Bone marrow smear: 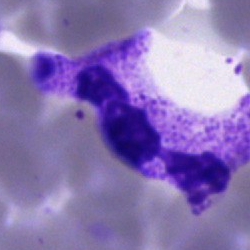

The cell shown is a polymorphonuclear neutrophil.